Bone marrow smear · Pappenheim-stained — 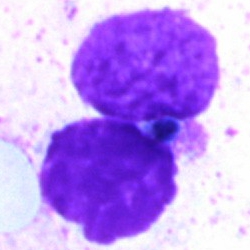The morphological class is artifact.